Bone marrow aspirate smear — 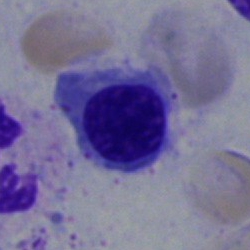

Specimen: bone marrow aspirate smear.
Classification: nucleated red cell.